250 by 250 pixels. Bone marrow smear — 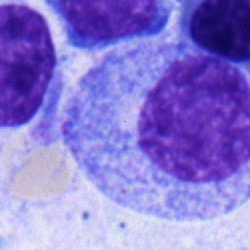

Cell type = progranulocyte.